Bone marrow aspirate smear: 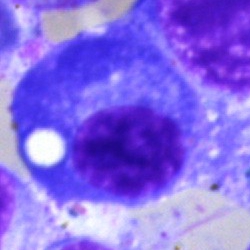A plasmacyte.